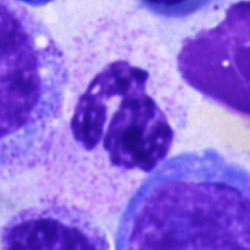Specimen: bone marrow smear.
Cell type: segmented neutrophil.
Lineage: myeloid.